May-Grünwald-Giemsa stain. Bone marrow aspirate smear:
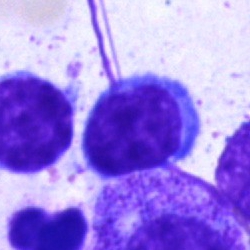Impression — lymphocyte.